40× objective, oil immersion. Bone marrow aspirate smear. MGG-stained
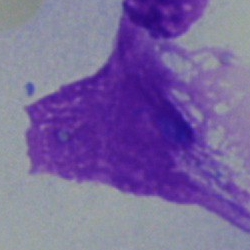

An artifact.